Peripheral blood smear. Romanowsky-type stain — 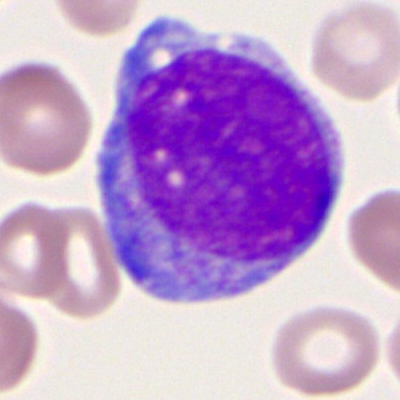

Q: What is shown here?
A: A myeloid blast.